Bone marrow smear:
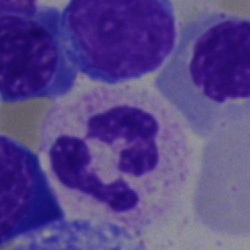

Showing a neutrophil (segmented).